Bone marrow smear.
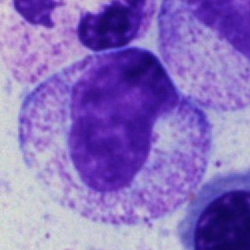

Morphological class = metamyelocyte.